Bone marrow smear:
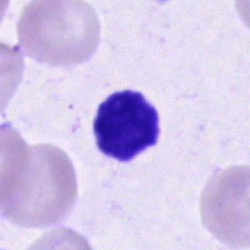

Q: What cell is this?
A: Unidentifiable cell.